Bone marrow smear — 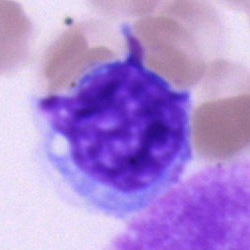

Cell: blast.